Bone marrow aspirate smear; May-Grünwald-Giemsa stain; image size 250×250 — 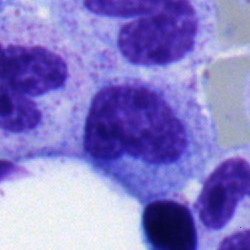

Q: Identify the cell.
A: This is a metamyelocyte.